Bone marrow smear · May-Grünwald-Giemsa/Pappenheim stain.
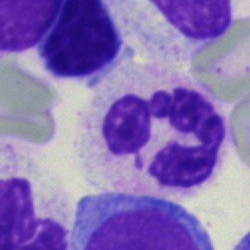

Cell at the center identified as a segmented neutrophil.